Bone marrow smear — 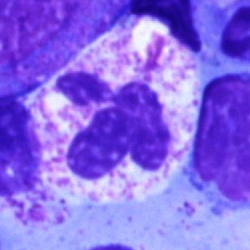 Specimen: bone marrow aspirate smear.
Cell type: neutrophil (segmented).